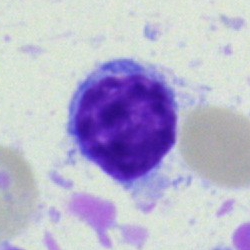Cell = lymphocyte.